May-Grünwald-Giemsa stain; bone marrow aspirate smear.
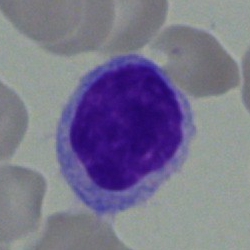Morphology — lymphocyte.